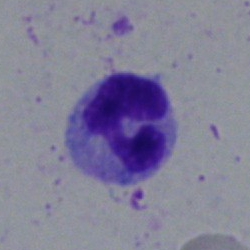

This is a neutrophil (segmented).